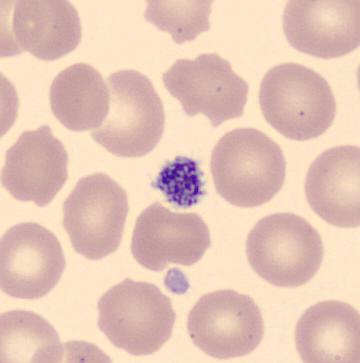
Image: Peripheral blood smear. The classification is thrombocyte.